Peripheral blood film — 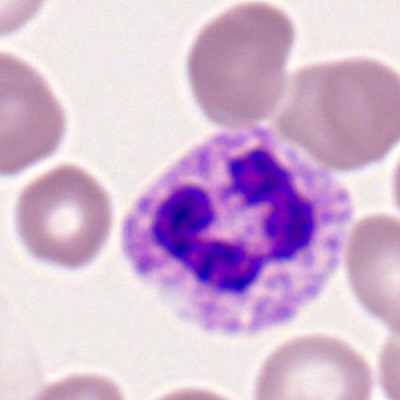

{"cell_type": "segmented neutrophil"}